Bone marrow aspirate smear: 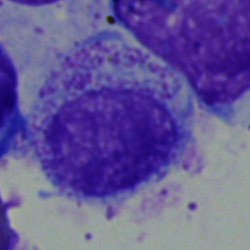
The morphological class is myelocyte.